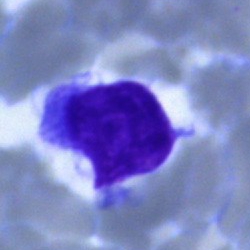Impression → lymphocyte.